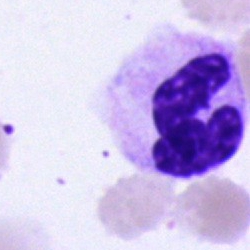 Q: What is the morphological classification of this cell?
A: Segmented neutrophil.